Bone marrow smear.
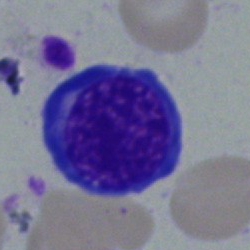 Impression — erythroblast.